100× objective, oil immersion · peripheral blood film · Romanowsky-stained
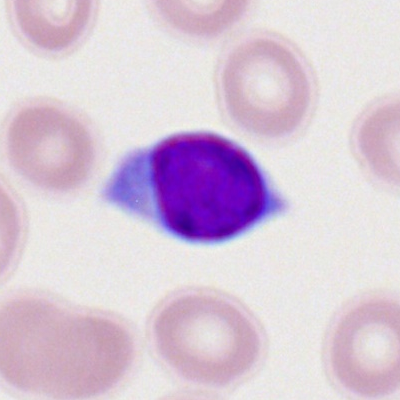

This is a lymphocyte.